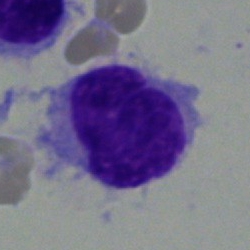

A hairy cell on a bone marrow smear.